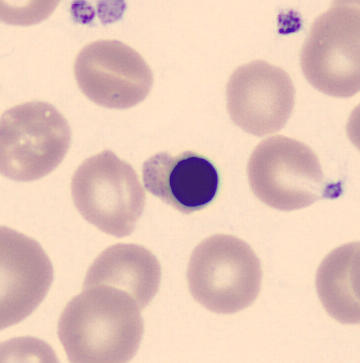

Acquisition: Automated cell imaging (CellaVision DM96).

Specimen: peripheral blood film.
Classification: nucleated red cell.